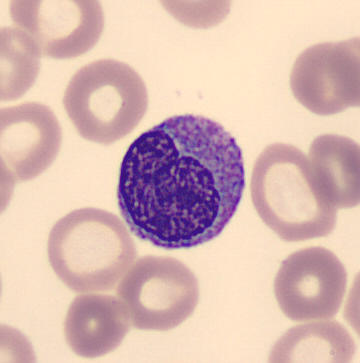Q: Which cell type is shown here?
A: It is a monocyte.